Bone marrow aspirate smear.
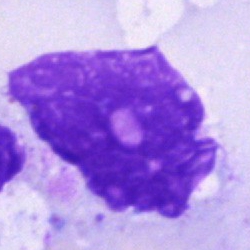Q: What is shown here?
A: It is an artifact.